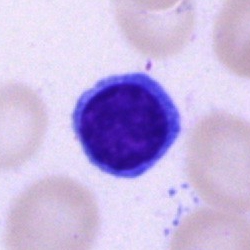Morphology — lymphocyte.